Bone marrow smear. May-Grünwald-Giemsa/Pappenheim stain: 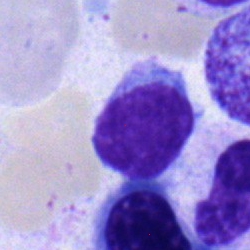

This is a lymphocyte.